Bone marrow smear: 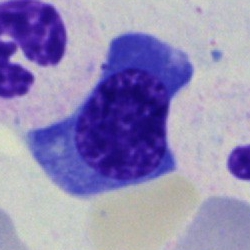 Morphology — normoblast.